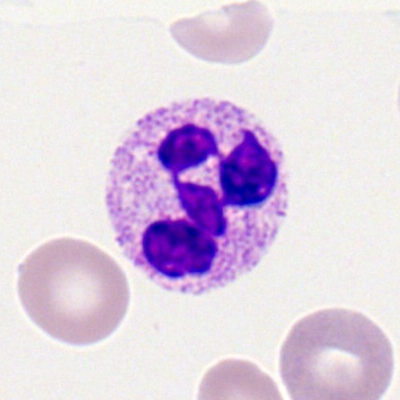 This is a segmented neutrophil.